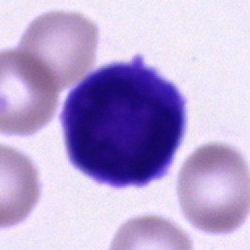 {"cell_type": "unidentifiable cell"}